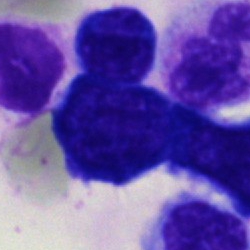{"cell_type": "erythroblast", "lineage": "erythroid"}